Bone marrow smear: 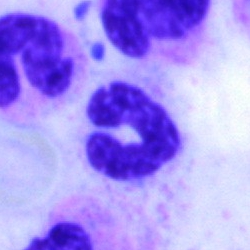 The cell type is neutrophil (segmented).